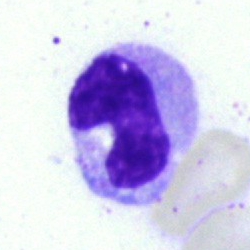Classification — neutrophil (band).